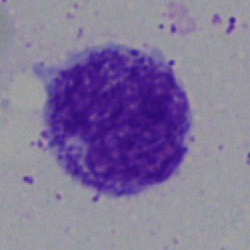

Showing a myelocyte.